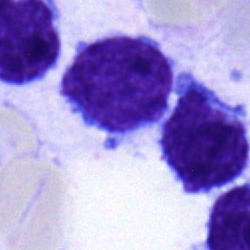
Morphological class — lymphocyte.